Bone marrow smear: 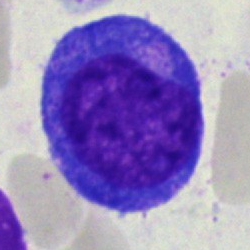
Morphology consistent with a promyelocyte.